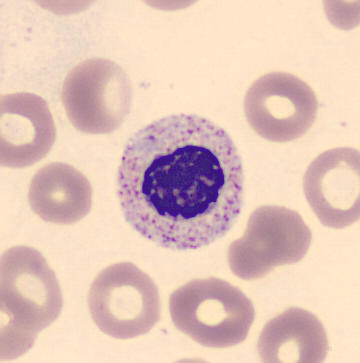 Cell: myelocyte.

Preparation: Peripheral blood film.